Bone marrow aspirate smear
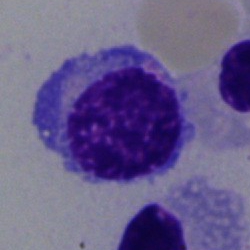
Specimen: bone marrow smear.
Cell: plasma cell.
Lineage: lymphoid.